Bone marrow smear; 40× objective, oil immersion:
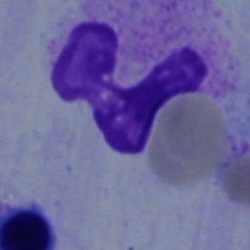

Morphology consistent with a neutrophil (band).